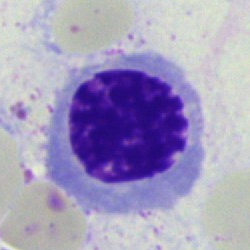Classification = erythroblast.